Peripheral blood film. M8 digital microscope (Precipoint), 100× oil immersion. Romanowsky stain — 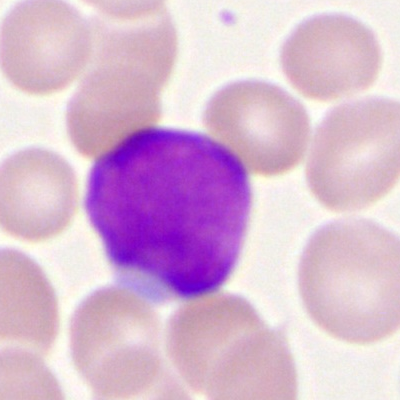Cell type — myeloid blast.